Bone marrow smear:
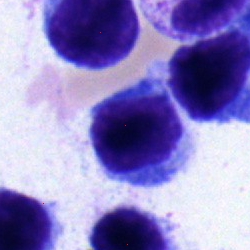

Impression → lymphocyte.